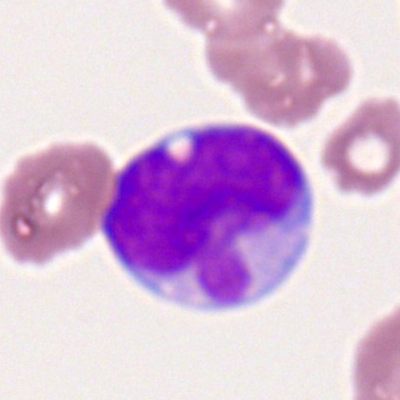

Classification: myeloblast.